Bone marrow aspirate smear
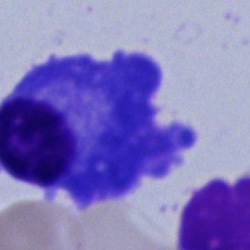
Cell type = plasmacyte.